Bone marrow smear.
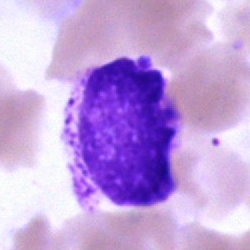
Morphology consistent with an artefact.